Bone marrow smear — 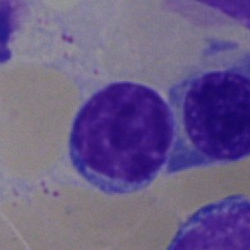
Morphology consistent with a lymphocyte.